Bone marrow aspirate smear — 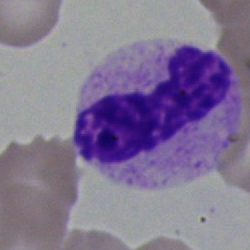
Q: What type of cell is this?
A: This is a neutrophil (band).